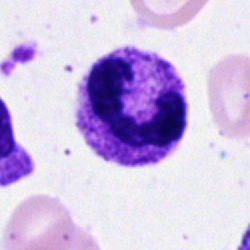{"cell_type": "neutrophil (segmented)"}